Cell of interest centered in the field; bone marrow aspirate smear; 250×250 px.
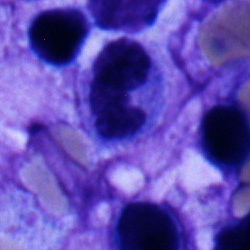
Showing a polymorphonuclear neutrophil.